Bone marrow aspirate smear.
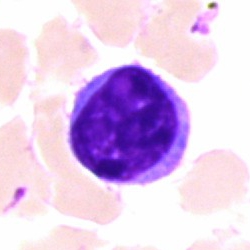Q: Which cell type is shown here?
A: This is a lymphocyte.